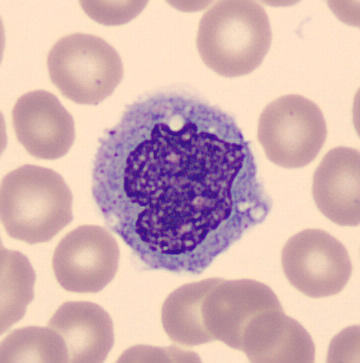 Specimen: peripheral blood smear.
Cell: monocyte.
Lineage: myeloid.